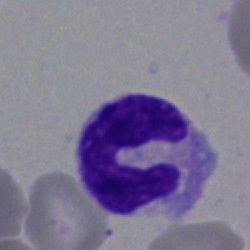 Showing a segmented neutrophil.